Bone marrow smear. May-Grünwald-Giemsa/Pappenheim stain
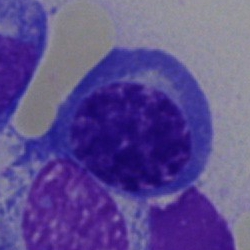

This is a normoblast.